Bone marrow smear — 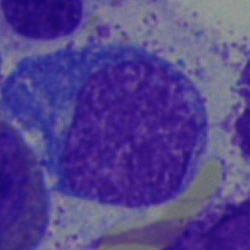 Classification: proerythroblast.